Bone marrow aspirate smear.
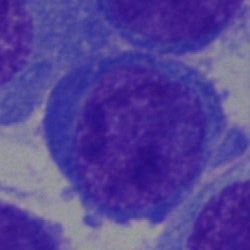A plasmacyte.